Bone marrow smear: 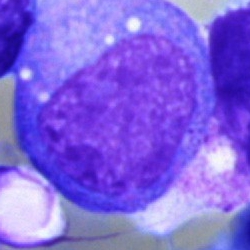

A myelocyte.